Bone marrow aspirate smear: 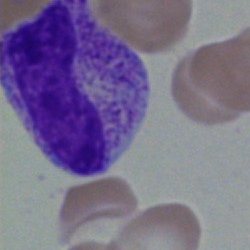 The cell type is metamyelocyte.